Bone marrow aspirate smear; 40× objective, oil immersion; 250 by 250 pixels:
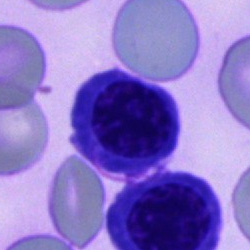

Q: What is the morphological classification of this cell?
A: Nucleated red blood cell.